Peripheral blood smear · brightfield, 100× oil-immersion objective — 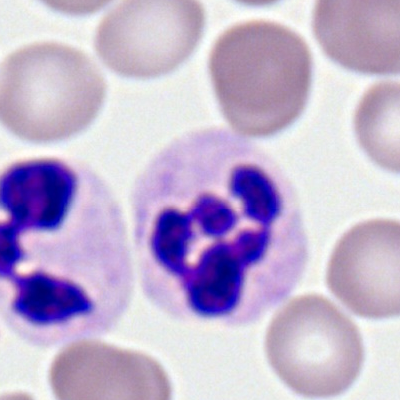

Q: What is shown here?
A: It is a polymorphonuclear neutrophil.